250×250; cropped around one cell; bone marrow aspirate smear
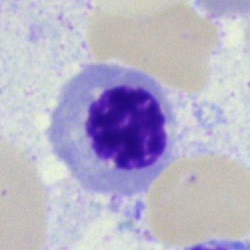 Q: What is the morphological classification of this cell?
A: This is a normoblast.